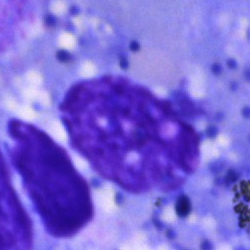

Specimen: bone marrow smear.
Cell type: artifact.